Bone marrow smear. 250 by 250 pixels. Cell of interest centered in the field
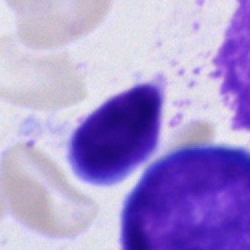Q: What cell is this?
A: It is an unidentifiable cell.